Bone marrow aspirate smear · 40× objective, oil immersion.
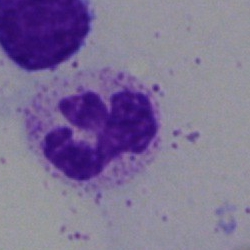

The cell shown is a segmented neutrophil.